Bone marrow aspirate smear:
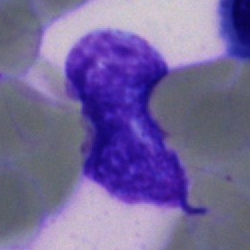Q: What is shown here?
A: It is an artifact.